Bone marrow aspirate smear:
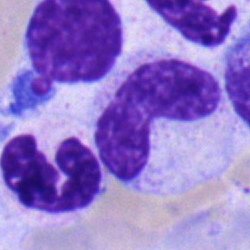 A stab cell.